Bone marrow smear:
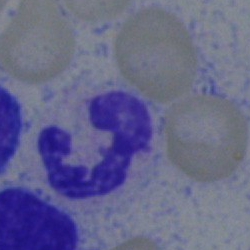Showing a segmented neutrophil.